Single-cell crop · bone marrow smear · Pappenheim-stained — 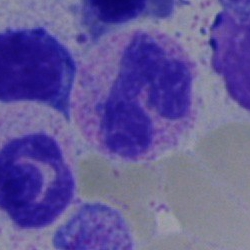 The cell is segmented neutrophil.